Bone marrow smear. Cropped around one cell — 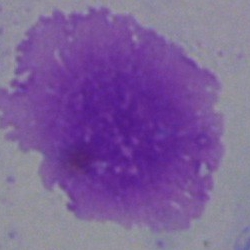Impression — artifact.